Bone marrow aspirate smear · cropped around one cell — 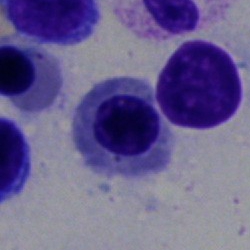The cell type is erythroblast.